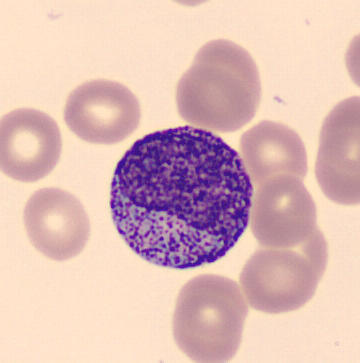
The cell shown is a progranulocyte.